250×250; bone marrow aspirate smear
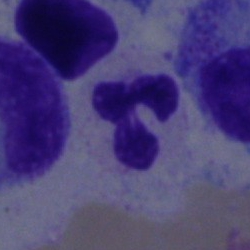

Q: Which cell type is shown here?
A: A segmented neutrophil.